Bone marrow smear.
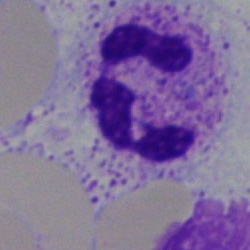 Impression — neutrophil (segmented).